Bone marrow aspirate smear. Image size 250×250 — 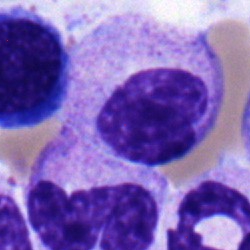 Cell type — band neutrophil.